Bone marrow aspirate smear:
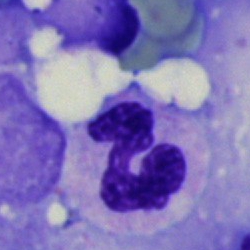 {"cell_type": "segmented neutrophil"}